Peripheral blood smear: 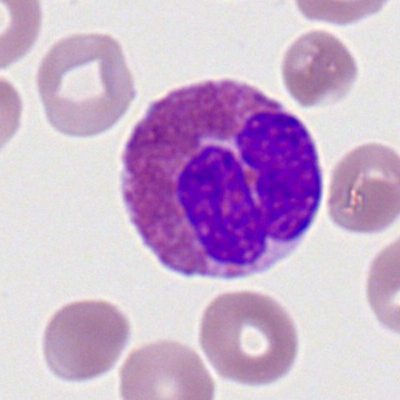Showing an eosinophil.